Bone marrow smear. Cropped around one cell — 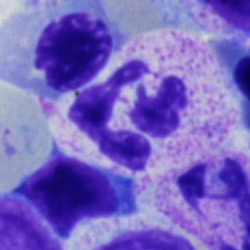Specimen: bone marrow smear.
Classification: neutrophil (segmented).